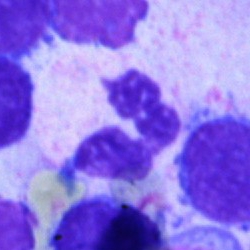 The cell type is polymorphonuclear neutrophil.